Peripheral blood film.
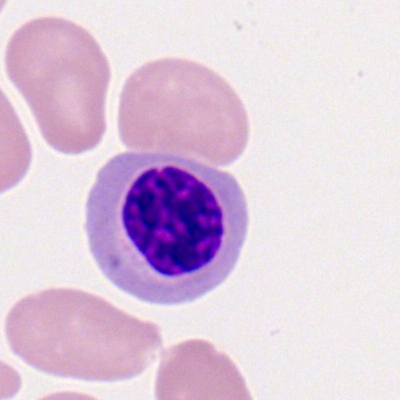

Classification: typical lymphocyte.